Bone marrow aspirate smear. Cropped around one cell — 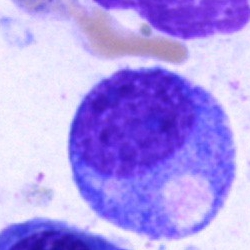

The cell shown is a promyelocyte.